Bone marrow smear; 250 by 250 pixels
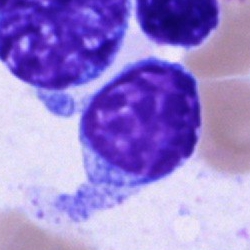 Impression → blast.